Bone marrow smear
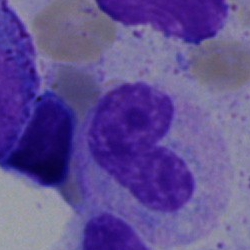
{"cell_type": "stab cell"}